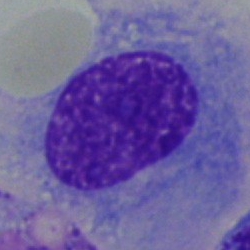 Q: Which cell type is shown here?
A: Plasmacyte.